Romanowsky-type stain. 100× objective, oil immersion. Peripheral blood film
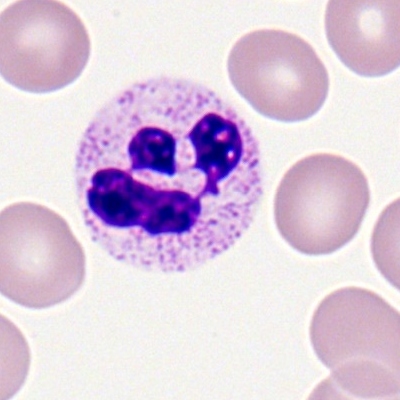 The cell shown is a segmented neutrophil.